Bone marrow aspirate smear:
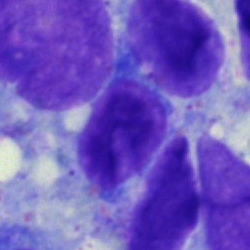

Specimen: bone marrow aspirate smear.
Cell type: erythroblast.